Bone marrow smear.
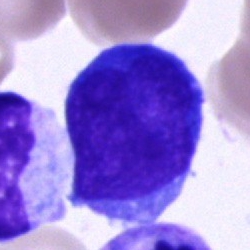
Showing a blast cell.